Bone marrow aspirate smear; 40× oil immersion
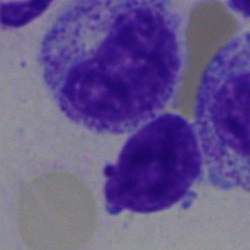 A lymphocyte.